Bone marrow aspirate smear — 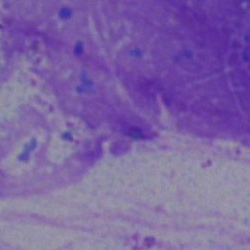
Q: What is shown here?
A: This is an artifact.